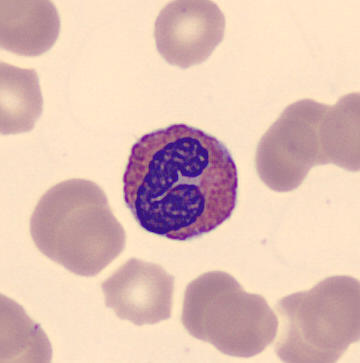Classification: eosinophil.